Pappenheim-stained; bone marrow smear: 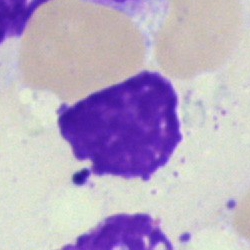
Impression — artefact.